Bone marrow aspirate smear · brightfield, 40× oil-immersion objective:
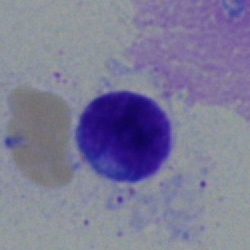 Q: What is shown here?
A: Lymphocyte.